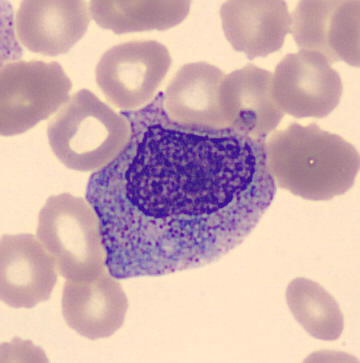
Impression → myelocyte.